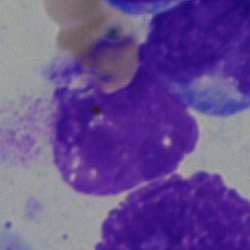

Morphological class: artefact.